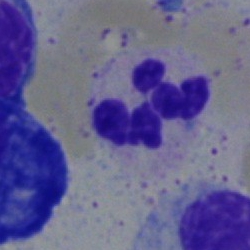
Q: What is shown here?
A: A segmented neutrophil.